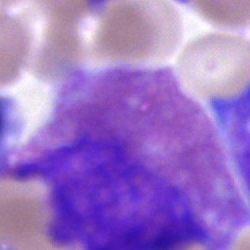 Cell type = eosinophil.